Bone marrow aspirate smear:
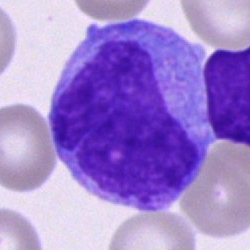 Showing a monocyte.